250×250. Bone marrow aspirate smear. May-Grünwald-Giemsa stain:
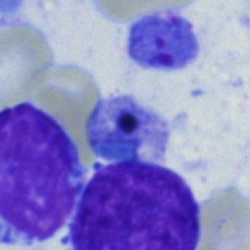An artefact.